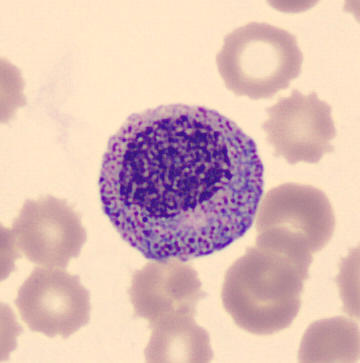
Preparation: Peripheral blood smear.

Progranulocyte.